Single-cell crop. Bone marrow smear
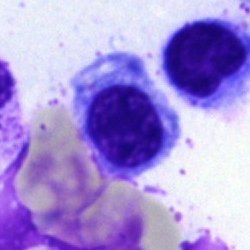

Showing a nucleated red blood cell.